40× oil immersion. Bone marrow aspirate smear:
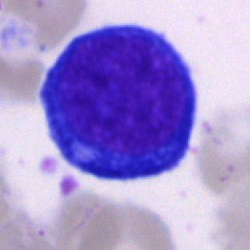This is a proerythroblast.